40× objective, oil immersion · cropped around one cell · bone marrow aspirate smear:
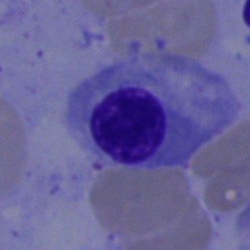
The classification is nucleated red cell.